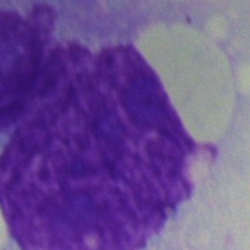

Specimen: bone marrow aspirate smear.
Morphological class: artifact.